Bone marrow smear. Image size 250×250. Single-cell crop: 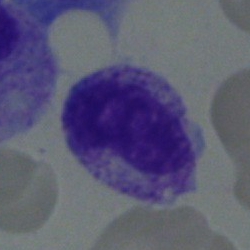
Impression → metamyelocyte.